Cell of interest centered in the field · bone marrow smear — 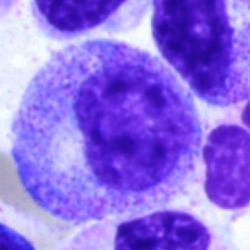

Morphology — myelocyte.